MGG-stained. Bone marrow aspirate smear
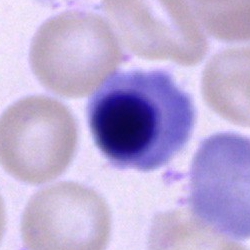
Specimen: bone marrow aspirate smear.
Cell: nucleated red cell.
Lineage: erythroid.